Bone marrow smear:
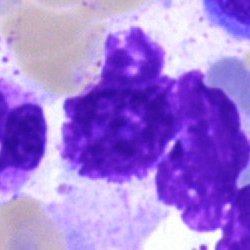Specimen: bone marrow smear.
Cell: artifact.